250×250 px · bone marrow aspirate smear · brightfield microscopy, 40× oil immersion
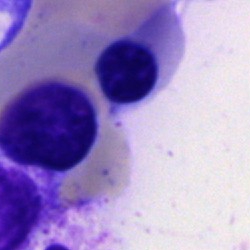 Specimen: bone marrow smear.
Classification: nucleated red blood cell.